Bone marrow smear — 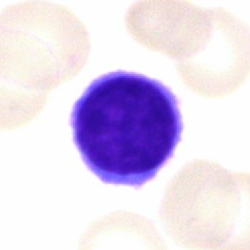 {"cell_type": "lymphocyte"}